Bone marrow smear:
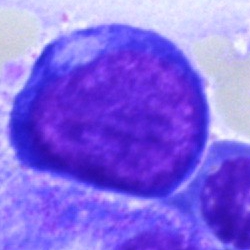
Proerythroblast.